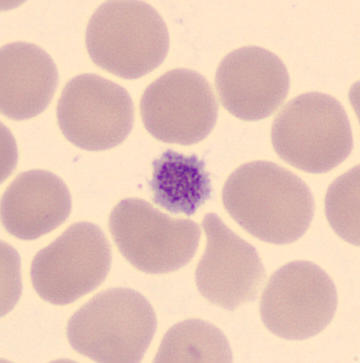

Acquisition: Peripheral blood smear.

Identified as a platelet (thrombocyte).